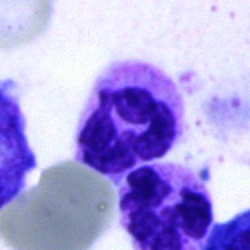Q: What cell is this?
A: It is a neutrophil (segmented).